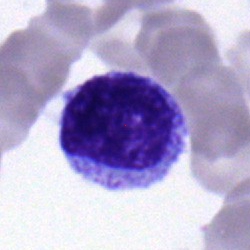 Specimen: bone marrow aspirate smear.
Cell type: progranulocyte.
Lineage: myeloid.